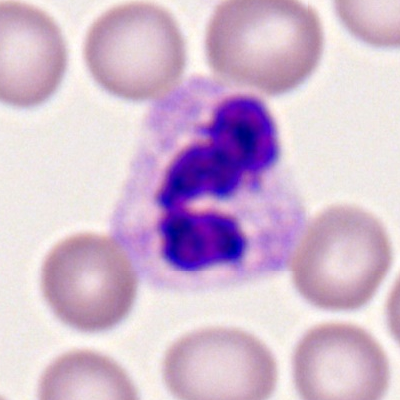Peripheral blood film, cell at the center — neutrophil (segmented).